250 by 250 pixels. Bone marrow aspirate smear: 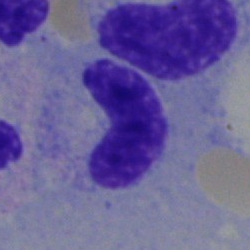

Classification: stab cell.